Peripheral blood film
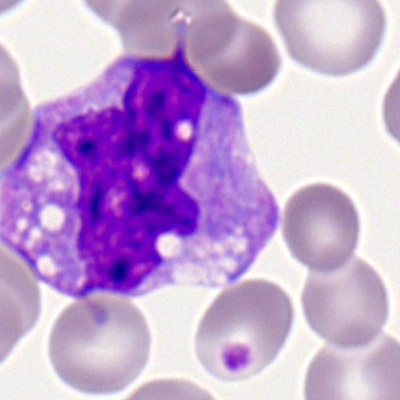 Q: What cell is this?
A: This is a monocyte.